Bone marrow aspirate smear.
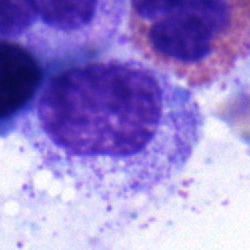

The cell shown is a myelocyte.